Bone marrow aspirate smear: 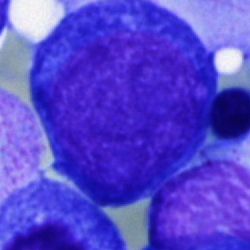 {"cell_type": "blast"}